Bone marrow smear — 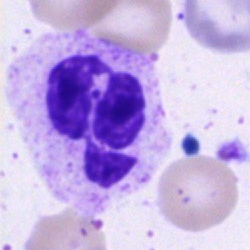
This is a neutrophil (segmented).